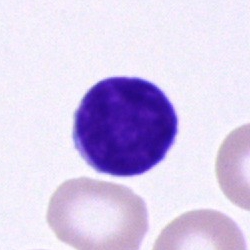Bone marrow smear showing a lymphocyte.